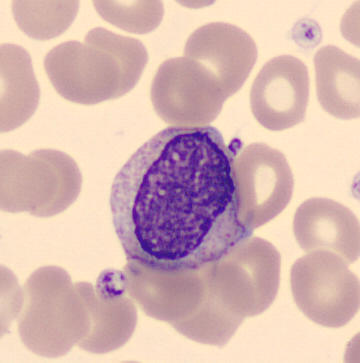Identified as a myelocyte. Preparation: Peripheral blood smear.